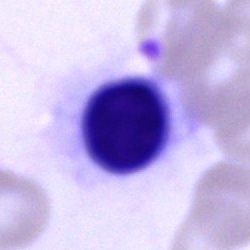 An unidentifiable cell.